Brightfield, 40× oil-immersion objective; bone marrow aspirate smear; 250×250
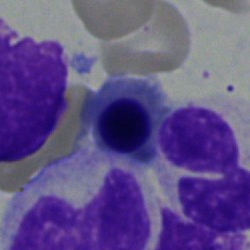

Cell at the center identified as a normoblast.